Bone marrow smear — 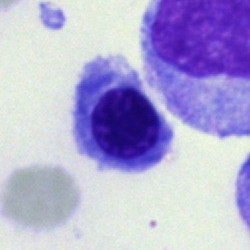Specimen: bone marrow aspirate smear.
Morphological class: nucleated red cell.